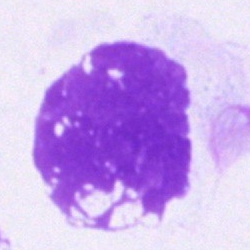 {"cell_type": "artefact"}